250×250 px. Bone marrow aspirate smear. 40× oil immersion:
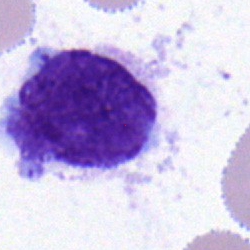
The morphological class is lymphocyte.